Bone marrow smear:
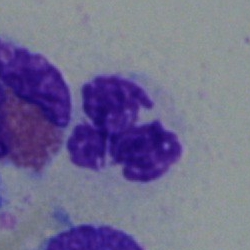
Q: Which cell type is shown here?
A: This is a neutrophil (segmented).